Peripheral blood film. Field centered on one cell. 400 by 400 pixels:
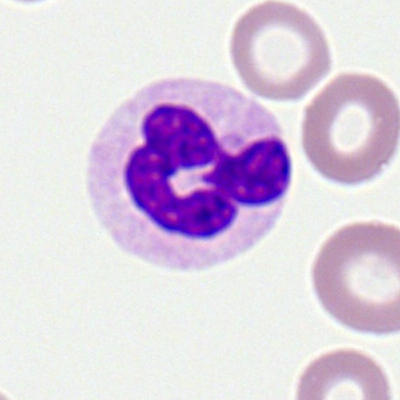
Cell at the center identified as a segmented neutrophil.